May-Grünwald-Giemsa stain · bone marrow aspirate smear · brightfield, 40× oil-immersion objective
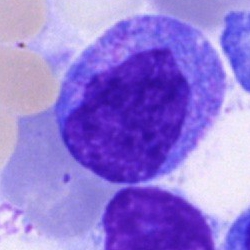

The cell shown is a promyelocyte.